Bone marrow aspirate smear. 40× oil immersion:
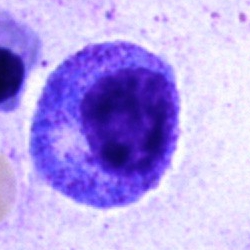
Impression — promyelocyte.